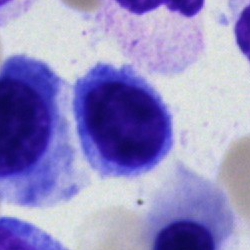

Cell type — lymphocyte.